Peripheral blood smear; Romanowsky stain
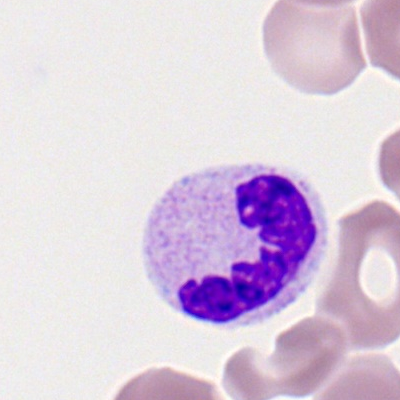
The cell is neutrophil (segmented).